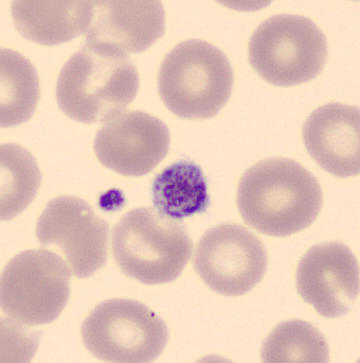
Morphology — platelet (thrombocyte).